Bone marrow smear — 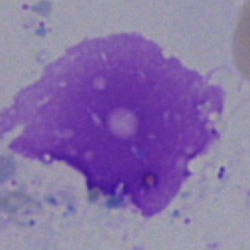
Q: What is shown here?
A: Artifact.